Pappenheim-stained; bone marrow aspirate smear; 250×250 px: 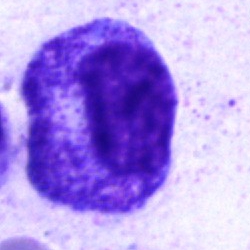
Q: Identify the cell.
A: It is a progranulocyte.